250 by 250 pixels. MGG-stained. Bone marrow smear:
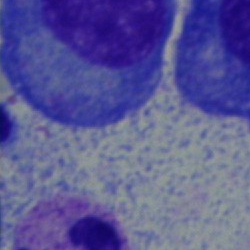 Impression → plasma cell.